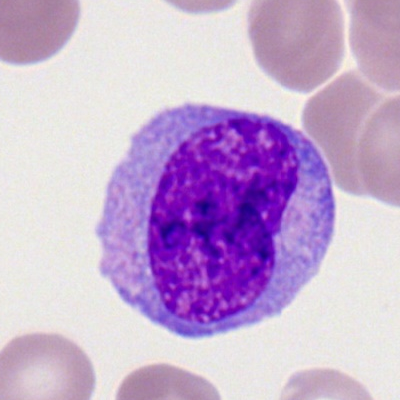

The cell is monocyte.